Peripheral blood smear:
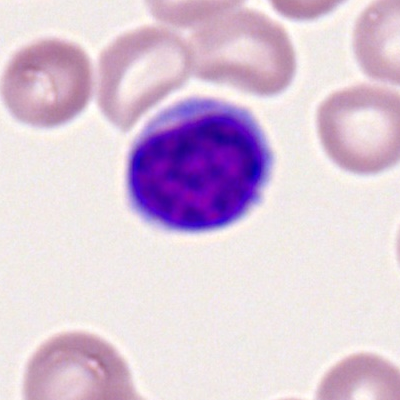A typical lymphocyte.